Bone marrow aspirate smear; 250×250 px — 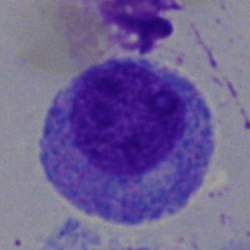

Impression → progranulocyte.